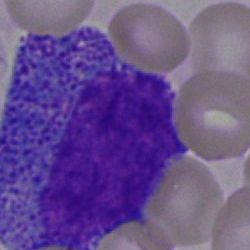

Cell at the center identified as a promyelocyte.